250×250 px; bone marrow smear; cropped around one cell:
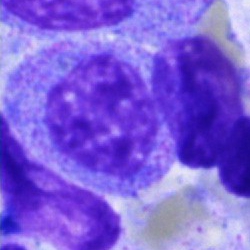
This is a promyelocyte.